Bone marrow aspirate smear:
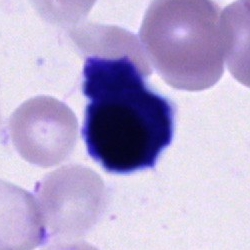
Morphology consistent with an unidentifiable cell.